Romanowsky-type stain; peripheral blood smear — 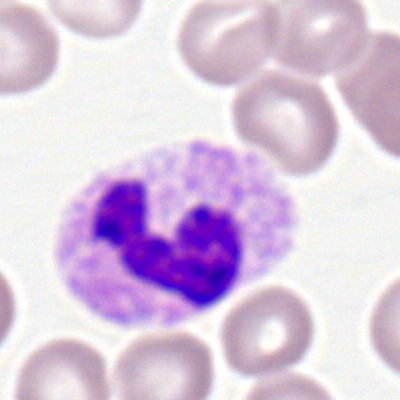 Morphology consistent with a polymorphonuclear neutrophil.